Image size 250×250. Bone marrow aspirate smear.
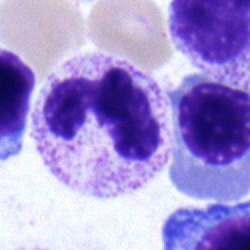 Morphological class — nucleated red cell.